Single-cell crop; May-Grünwald-Giemsa/Pappenheim stain; bone marrow aspirate smear:
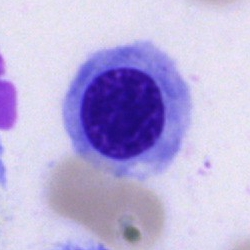 {"cell_type": "nucleated red blood cell", "lineage": "erythroid"}